Bone marrow aspirate smear; cell of interest centered in the field.
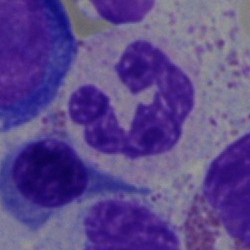

Q: Identify the cell.
A: A polymorphonuclear neutrophil.